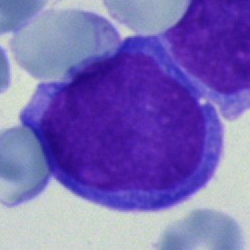

Bone marrow smear showing a blast.